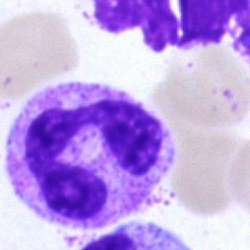

Cell — polymorphonuclear neutrophil.